Bone marrow aspirate smear · brightfield, 40× oil-immersion objective.
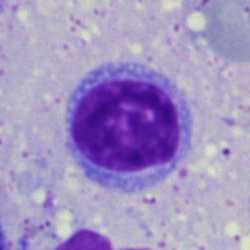 {"cell_type": "lymphocyte", "lineage": "lymphoid"}